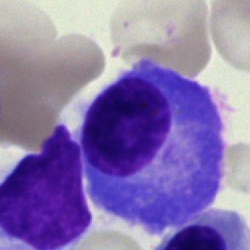 This is a plasma cell.